Bone marrow smear: 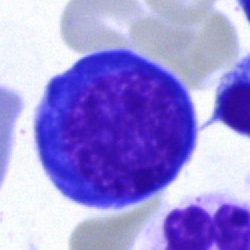

Impression → nucleated red cell.